250×250. Bone marrow smear: 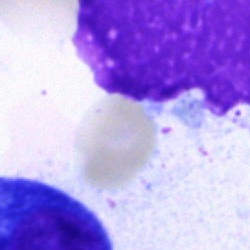The cell type is artefact.